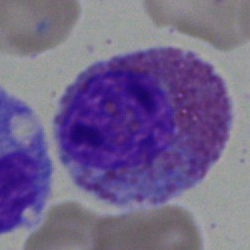
The classification is eosinophil.